250×250 · bone marrow smear:
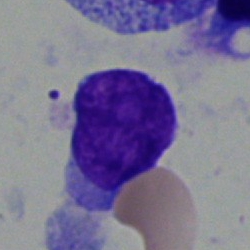The cell shown is a blast.